May-Grünwald-Giemsa/Pappenheim stain; bone marrow smear — 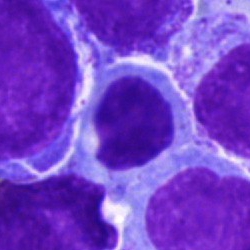

Q: What cell is this?
A: It is a normoblast.